Bone marrow aspirate smear:
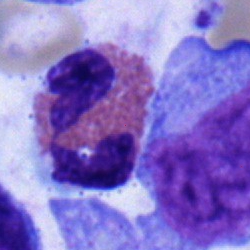
The classification is eosinophilic granulocyte.